Bone marrow smear
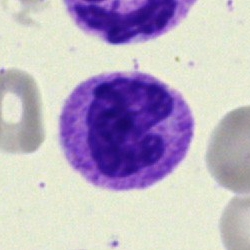Showing a band-form neutrophil.